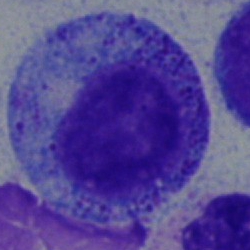 Q: What is the morphological classification of this cell?
A: It is a myelocyte.